Peripheral blood film: 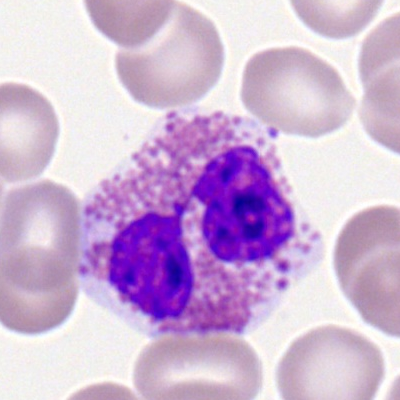 Q: What is shown here?
A: It is an eosinophilic granulocyte.